May-Grünwald-Giemsa/Pappenheim stain; cropped around one cell; bone marrow smear
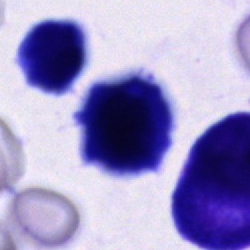Specimen: bone marrow aspirate smear.
Morphological class: unidentifiable cell.